Peripheral blood film
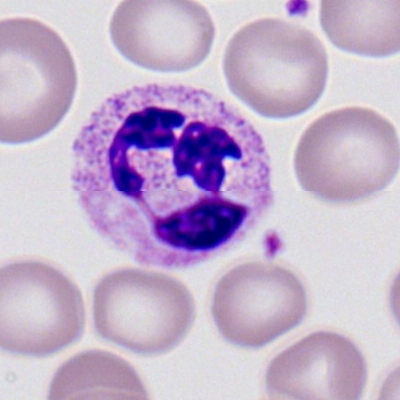

Morphology consistent with a segmented neutrophil.